250 by 250 pixels; bone marrow aspirate smear.
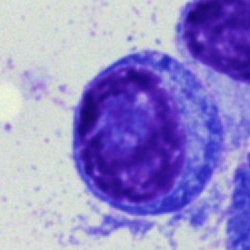Morphology → plasmacyte.